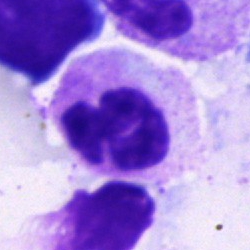 Cell: polymorphonuclear neutrophil.